Single-cell crop. Bone marrow smear. Pappenheim-stained
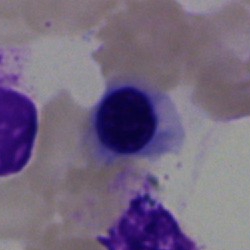
Impression — nucleated red blood cell.